Pappenheim-stained · bone marrow smear: 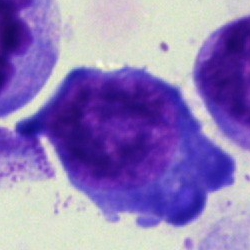

Specimen: bone marrow smear.
Cell: erythroblast.
Lineage: erythroid.